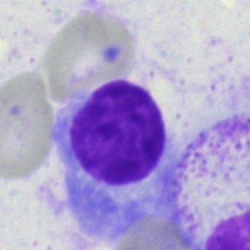Plasmacyte.